Bone marrow aspirate smear: 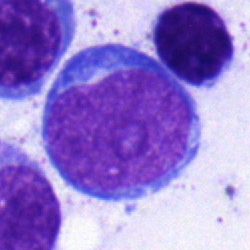
Morphology consistent with a blast.